Bone marrow aspirate smear
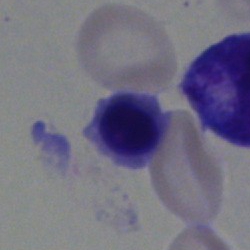

An erythroblast.